Bone marrow aspirate smear.
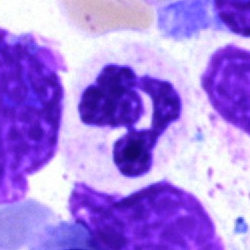

Impression — neutrophil (segmented).